Bone marrow aspirate smear · 40× objective, oil immersion · May-Grünwald-Giemsa/Pappenheim stain
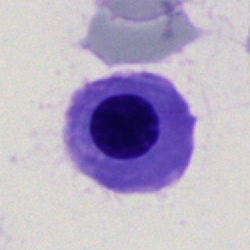 Morphology — erythroblast.